Bone marrow aspirate smear; 250×250
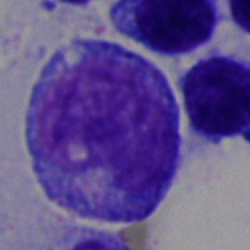Q: What type of cell is this?
A: This is a progranulocyte.